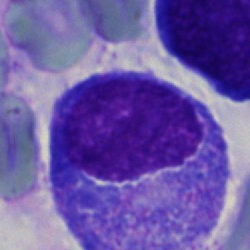

This is a promyelocyte.